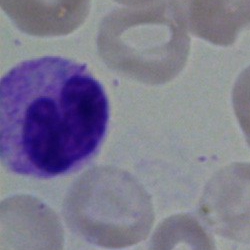Bone marrow smear showing a stab cell.